Bone marrow aspirate smear:
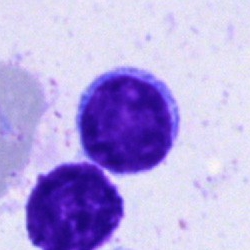
Specimen: bone marrow smear.
Morphological class: lymphocyte.